Bone marrow smear.
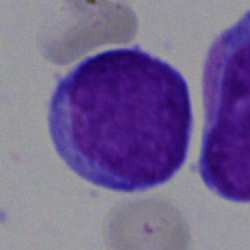Q: What is the morphological classification of this cell?
A: Blast.